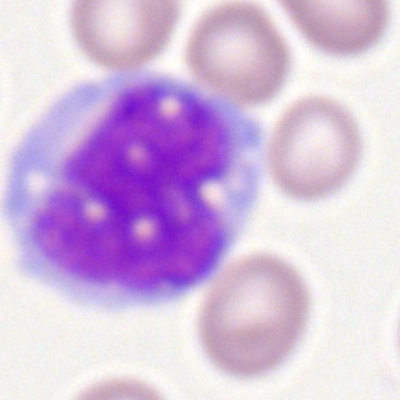
Q: What is the morphological classification of this cell?
A: This is a monocyte.